Bone marrow aspirate smear; May-Grünwald-Giemsa/Pappenheim stain: 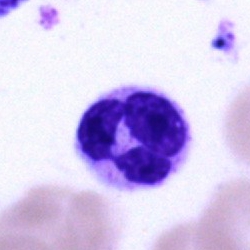

The cell is polymorphonuclear neutrophil.